Bone marrow aspirate smear — 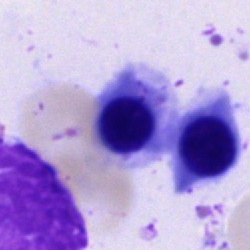Classification — nucleated red blood cell.